Bone marrow smear:
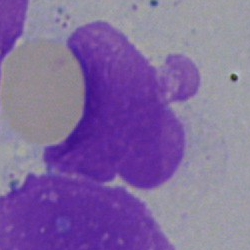 Cell type: artefact.